Bone marrow aspirate smear — 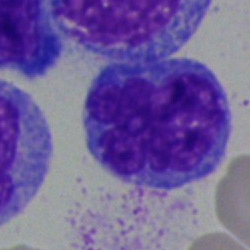

Impression — blast.